Bone marrow smear. Single-cell crop: 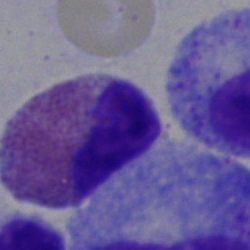 This is an eosinophilic granulocyte.